250×250 · bone marrow aspirate smear: 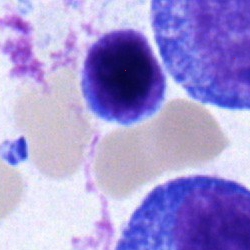
Morphology consistent with a lymphocyte.